Bone marrow aspirate smear · single-cell crop.
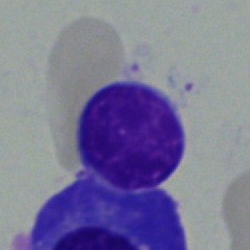
Specimen: bone marrow aspirate smear.
Cell type: lymphocyte.
Lineage: lymphoid.